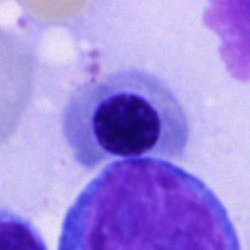
Single-cell crop from a bone marrow smear: erythroblast.